Bone marrow aspirate smear · 250 by 250 pixels: 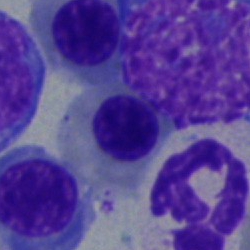Specimen: bone marrow aspirate smear.
Cell type: nucleated red blood cell.
Lineage: erythroid.